Bone marrow smear.
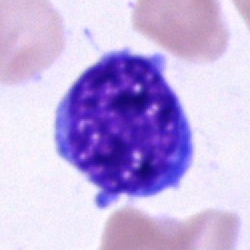Showing a blast.